May-Grünwald-Giemsa/Pappenheim stain; 40× oil immersion; bone marrow aspirate smear
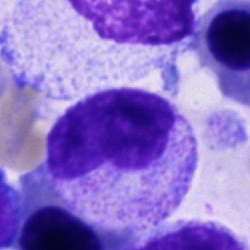 Showing a metamyelocyte.